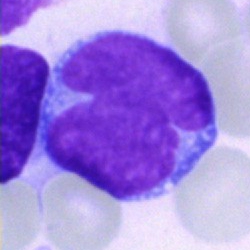Specimen: bone marrow smear.
Classification: blast.